Image size 250×250. Bone marrow smear: 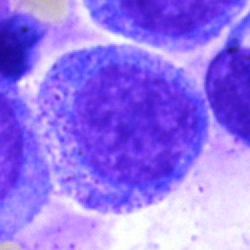
Specimen: bone marrow aspirate smear.
Morphological class: promyelocyte.